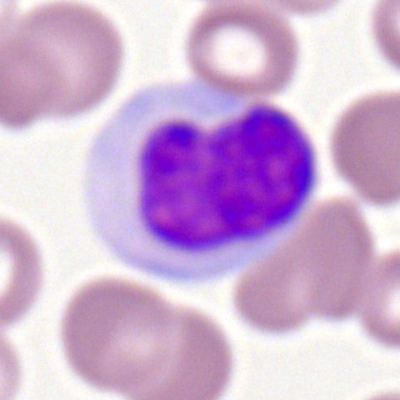
Q: What is the morphological classification of this cell?
A: Monocyte.